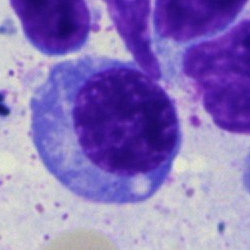Impression → nucleated red blood cell.